Bone marrow aspirate smear
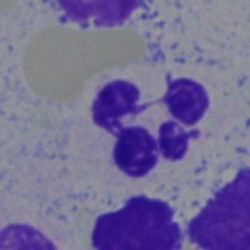
A polymorphonuclear neutrophil.